Bone marrow smear
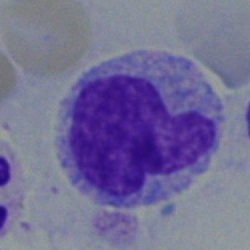
Cell = monocyte.